250×250 px. Bone marrow smear. Cropped around one cell — 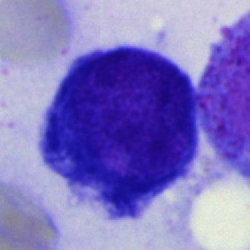

Specimen: bone marrow smear.
Cell: pronormoblast.